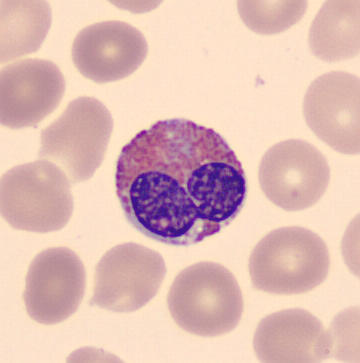

Preparation: Peripheral blood smear. Cell type = eosinophil.